MGG-stained. Bone marrow smear: 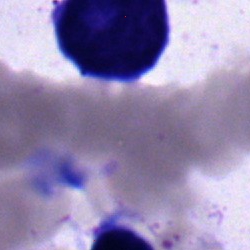

Q: Identify the cell.
A: A blast cell.